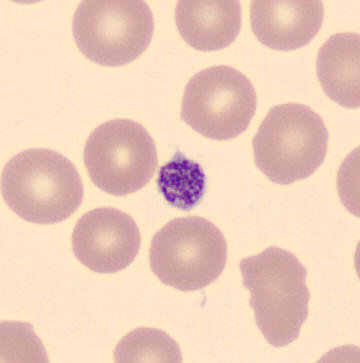

Morphology consistent with a platelet. Acquisition: Peripheral blood film.